Bone marrow aspirate smear · image size 250×250 — 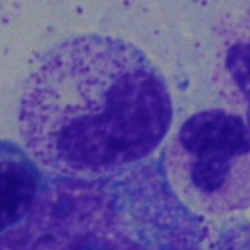 Q: Which cell type is shown here?
A: Metamyelocyte.